40× oil immersion · bone marrow aspirate smear
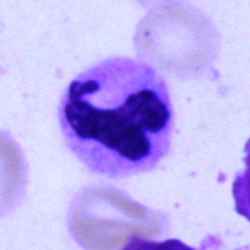
Q: Identify the cell.
A: This is a segmented neutrophil.